40× oil immersion; bone marrow smear:
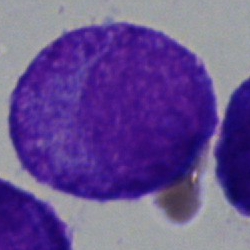

Promyelocyte.